Single-cell crop; bone marrow smear.
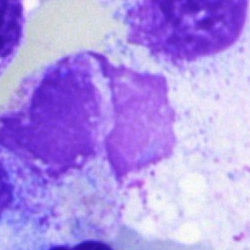

The cell shown is an artefact.